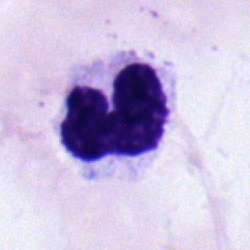

Bone marrow smear showing a band-form neutrophil.